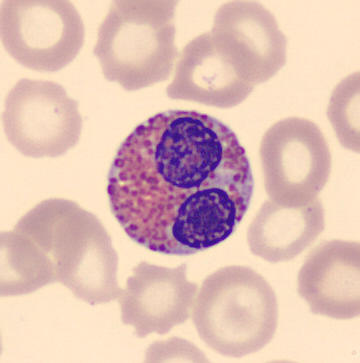 Q: What is this?
A: Eosinophil.